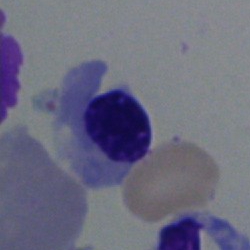

Specimen: bone marrow aspirate smear.
Cell: nucleated red cell.
Lineage: erythroid.